Field centered on one cell · bone marrow aspirate smear:
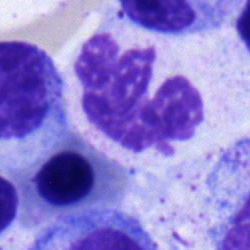 Cell: neutrophil (segmented).